Bone marrow smear.
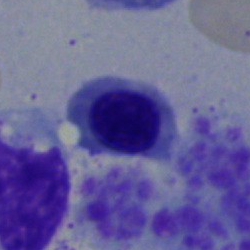

Q: Which cell type is shown here?
A: It is a nucleated red cell.